40× objective, oil immersion · bone marrow aspirate smear:
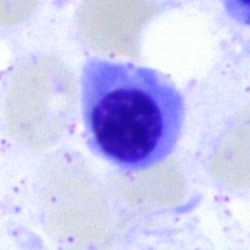 Q: Identify the cell.
A: This is a normoblast.